40× oil immersion · image size 250×250 · bone marrow smear: 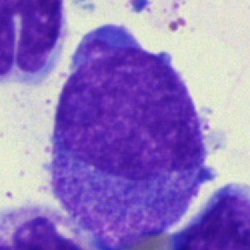

Cell at the center identified as a progranulocyte.